Bone marrow aspirate smear. Cropped around one cell.
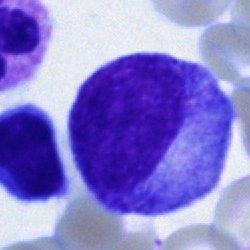
Showing a progranulocyte.